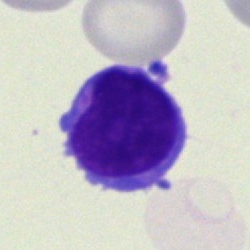

A lymphocyte.